Brightfield, 40× oil-immersion objective; 250×250; bone marrow smear: 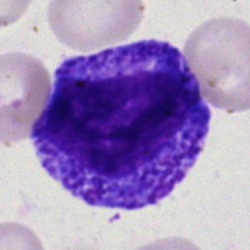
Morphology → promyelocyte.